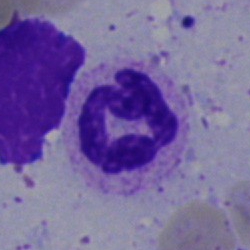
Bone marrow aspirate smear, cell at the center — segmented neutrophil.